Bone marrow smear · field centered on one cell · brightfield microscopy, 40× oil immersion: 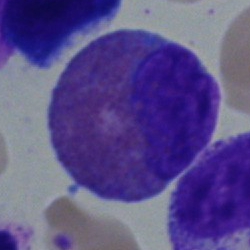Q: What is the morphological classification of this cell?
A: An eosinophilic granulocyte.